Bone marrow aspirate smear:
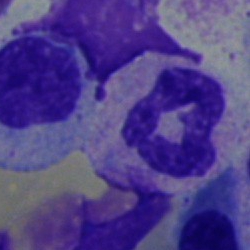
Morphology → segmented neutrophil.